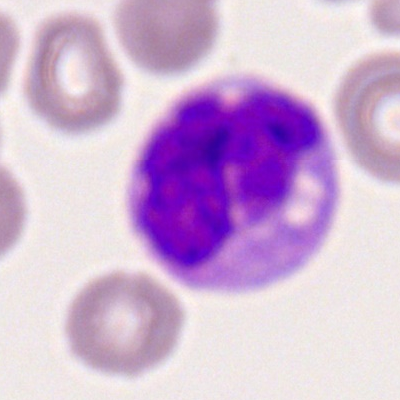 Q: What type of cell is this?
A: This is a monocyte.